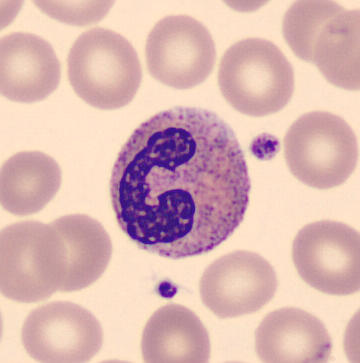Specimen: peripheral blood film.
Morphological class: band-form neutrophil.
Lineage: myeloid.